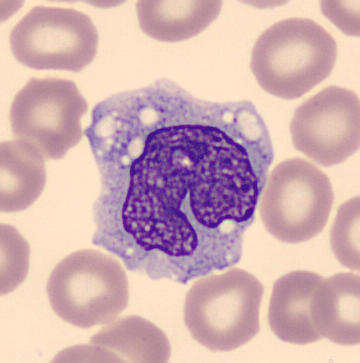

Cell = monocyte. Preparation: Peripheral blood smear.